Bone marrow smear.
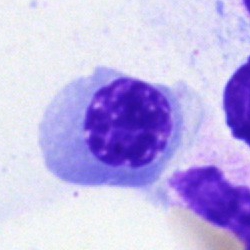
The classification is nucleated red blood cell.